Bone marrow aspirate smear: 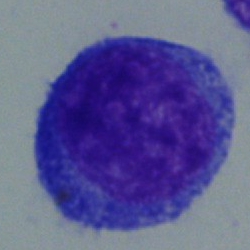

Q: What cell is this?
A: A blast.